Bone marrow aspirate smear:
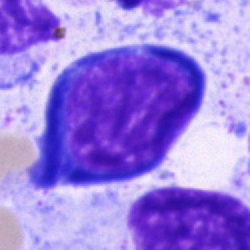 Morphology — proerythroblast.